Image size 250×250 · Pappenheim-stained · bone marrow aspirate smear.
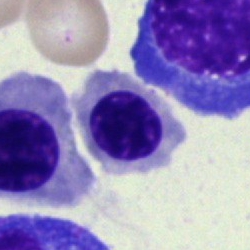 The cell shown is a normoblast.